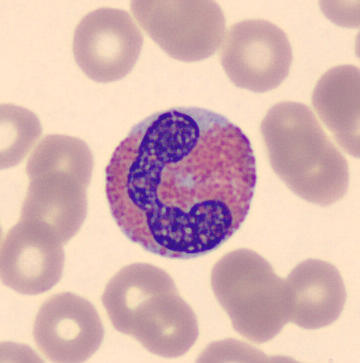 Image: Peripheral blood film. MGG stain. 360 by 363 pixels. Q: What is the morphological classification of this cell?
A: Eosinophilic granulocyte.